Bone marrow aspirate smear: 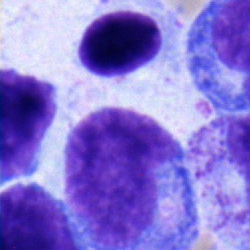 Impression — lymphocyte.